Brightfield microscopy, 40× oil immersion. Cell of interest centered in the field. Bone marrow aspirate smear.
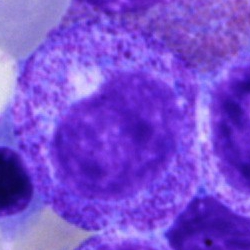 The morphological class is myelocyte.